Bone marrow aspirate smear.
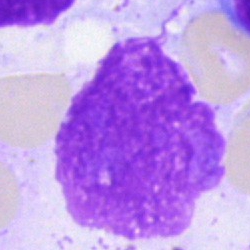

An artefact.